Peripheral blood smear
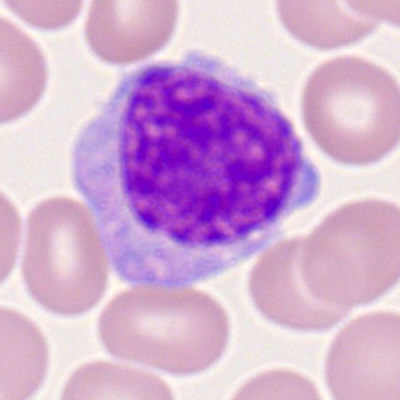 Impression — monocyte.